Bone marrow aspirate smear.
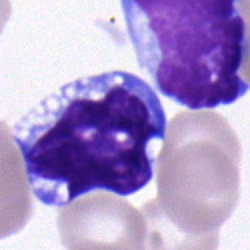
Q: What cell is this?
A: A lymphocyte.